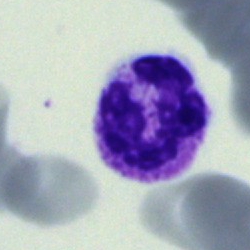Impression — polymorphonuclear neutrophil.